Bone marrow smear — 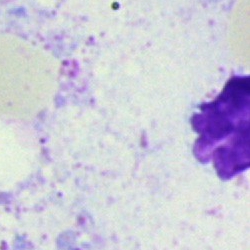

Cell at the center identified as an artifact.